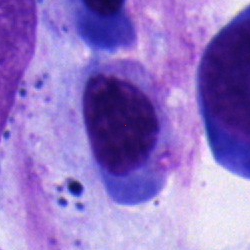 Specimen: bone marrow smear.
Cell type: erythroblast.
Lineage: erythroid.